Bone marrow aspirate smear — 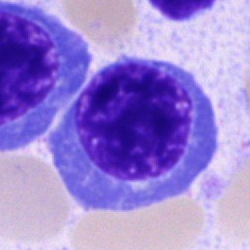

The morphological class is erythroblast.